Bone marrow smear: 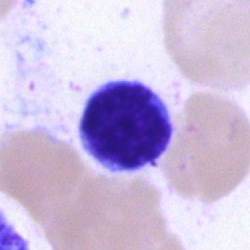

Classification — lymphocyte.